Bone marrow smear.
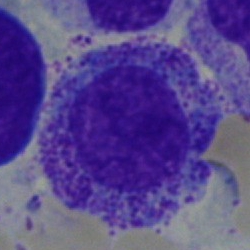

Progranulocyte.